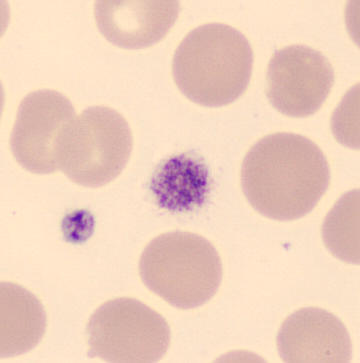

Image: Automated cell imaging (CellaVision DM96); peripheral blood film.
Showing a platelet.